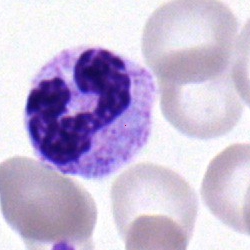 This is a polymorphonuclear neutrophil.